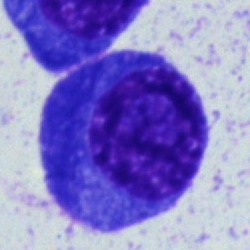

This is a plasmacyte.